Bone marrow aspirate smear:
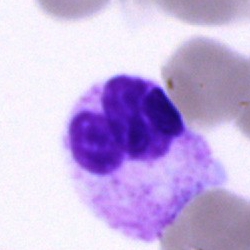

Impression → segmented neutrophil.